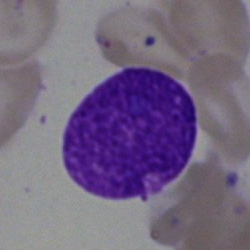 {"cell_type": "artefact"}